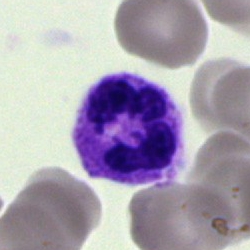
Morphology consistent with a neutrophil (segmented).